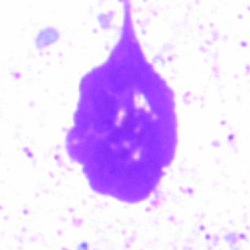
Artefact.